Pappenheim-stained. Bone marrow aspirate smear.
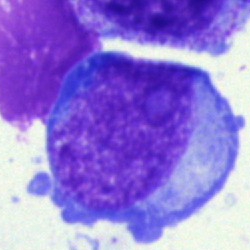
Q: What type of cell is this?
A: A blast cell.